Bone marrow aspirate smear
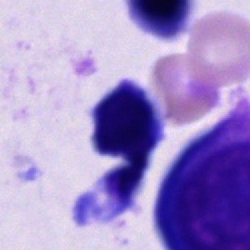 The classification is unidentifiable cell.